May-Grünwald-Giemsa stain; bone marrow aspirate smear; cell of interest centered in the field — 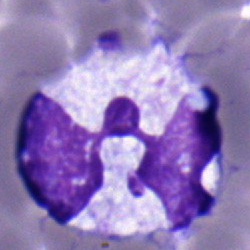
Cell at the center identified as a monocyte.